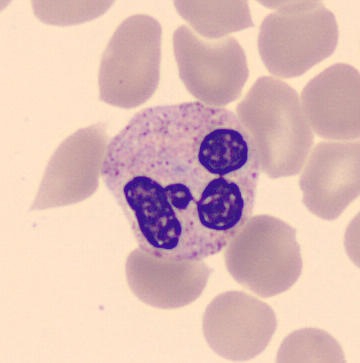

Showing a neutrophil (segmented). Acquisition: Peripheral blood film.